Bone marrow aspirate smear — 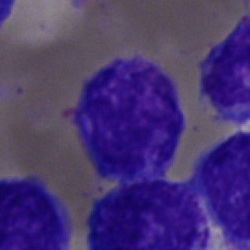

Classification: blast.